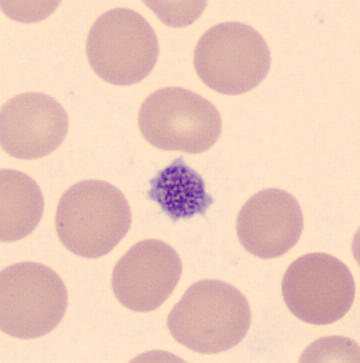
Preparation: 360×363.

Specimen: peripheral blood smear.
Classification: platelet (thrombocyte).